May-Grünwald-Giemsa/Pappenheim stain · 40× oil immersion · bone marrow smear: 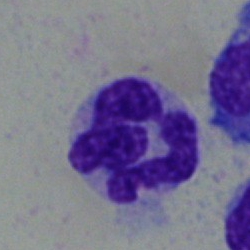Cell: neutrophil (segmented).